Bone marrow smear · 250 by 250 pixels
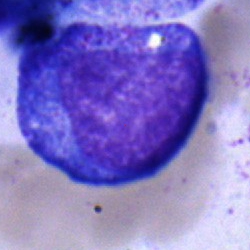

This is a progranulocyte.